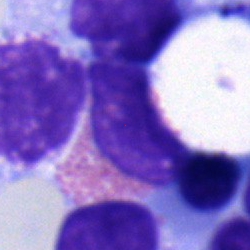

Q: What type of cell is this?
A: It is an eosinophil.